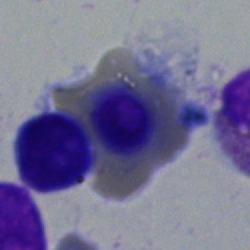Specimen: bone marrow smear.
Classification: erythroblast.
Lineage: erythroid.